Bone marrow smear
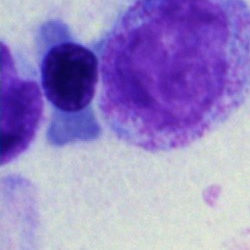
Morphology consistent with a myelocyte.